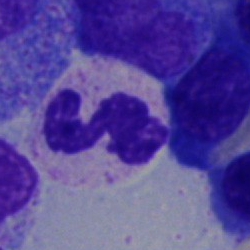Q: What is the morphological classification of this cell?
A: Neutrophil (segmented).